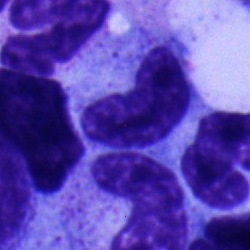
Specimen: bone marrow smear.
Cell type: band-form neutrophil.